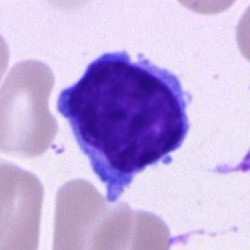 A lymphocyte.